Bone marrow smear — 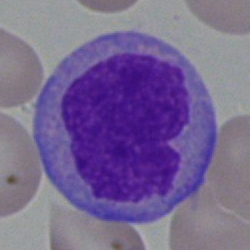A monocyte.